Bone marrow aspirate smear.
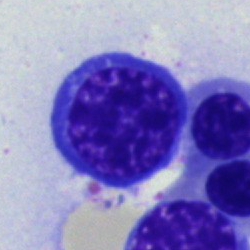
Q: Which cell type is shown here?
A: This is a normoblast.